Bone marrow aspirate smear: 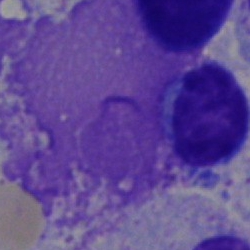
Cell at the center identified as a lymphocyte.